Peripheral blood film:
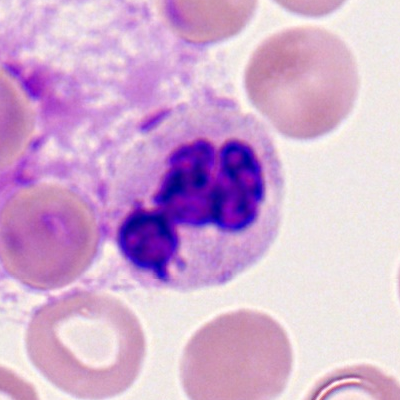

Morphology consistent with a neutrophil (segmented).